Peripheral blood film; field centered on one cell
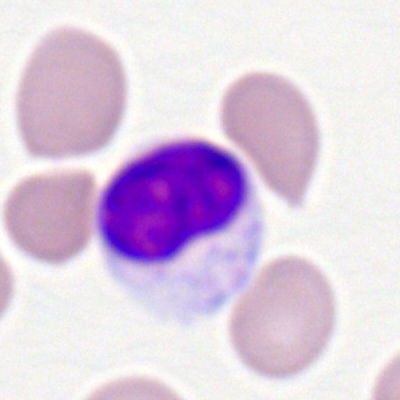 Specimen: peripheral blood film.
Cell: typical lymphocyte.
Lineage: lymphoid.